250×250 px. Bone marrow aspirate smear. Field centered on one cell.
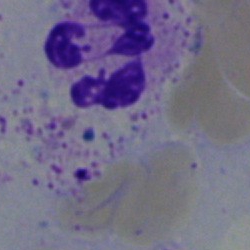Q: What is shown here?
A: This is a segmented neutrophil.